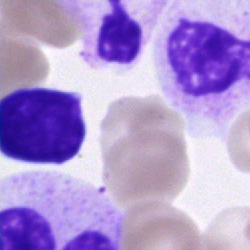
Morphological class = unidentifiable cell.